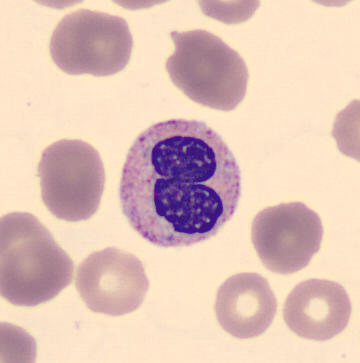Impression → band-form neutrophil.

Image: Peripheral blood smear · cropped around one cell.